Cropped around one cell; 40× objective, oil immersion; bone marrow smear: 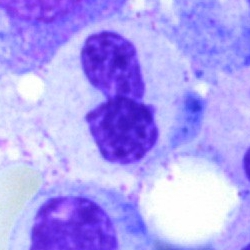 Cell — segmented neutrophil.